Bone marrow aspirate smear:
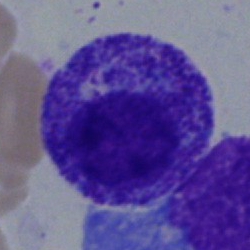

Q: Identify the cell.
A: A myelocyte.